Bone marrow smear; 250×250
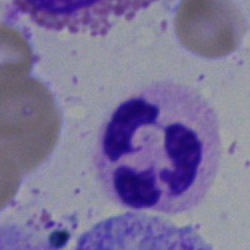
Cell at the center identified as a segmented neutrophil.